Brightfield microscopy, 40× oil immersion. Bone marrow aspirate smear. May-Grünwald-Giemsa/Pappenheim stain
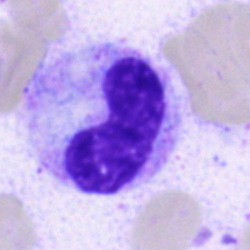 Impression — stab cell.